Brightfield, 40× oil-immersion objective. Bone marrow aspirate smear.
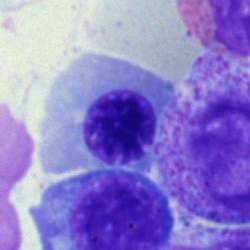 Cell type = erythroblast.